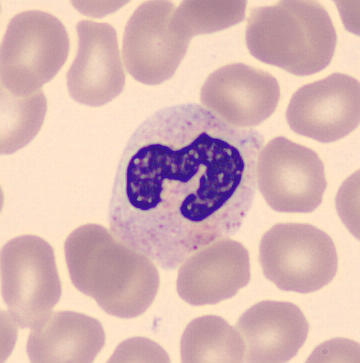Preparation: Single-cell crop.
Specimen: peripheral blood film.
Classification: neutrophil (segmented).
Lineage: myeloid.